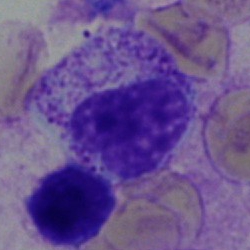 Cell type = myelocyte.